Bone marrow smear · single-cell crop — 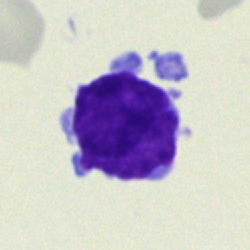
Q: What is the morphological classification of this cell?
A: This is a lymphocyte.